250×250 px. Bone marrow aspirate smear:
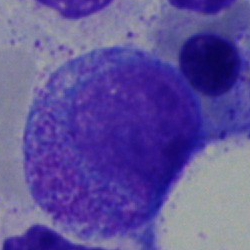Morphology — progranulocyte.